Bone marrow aspirate smear — 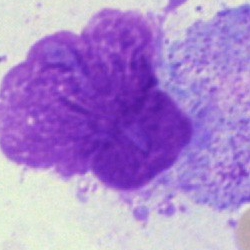Cell at the center identified as an artifact.